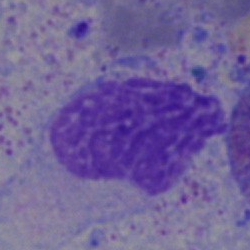

Bone marrow aspirate smear, cell at the center — artefact.